Image size 250×250; cropped around one cell; bone marrow aspirate smear.
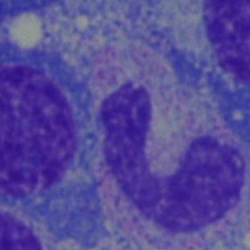Morphology → neutrophil (band).